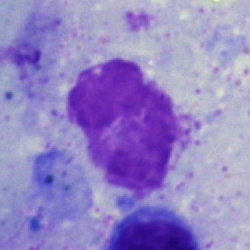

Specimen: bone marrow smear.
Cell type: artifact.